Peripheral blood smear.
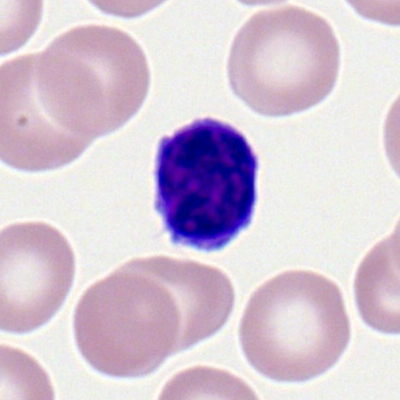

Morphology — typical lymphocyte.